Bone marrow smear. Image size 250×250:
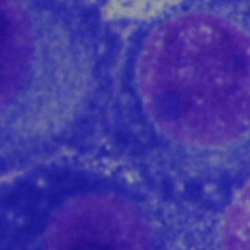Showing a plasma cell.